250×250 px. Bone marrow smear:
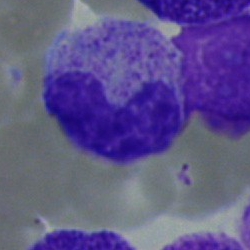
The cell shown is a band neutrophil.